Bone marrow aspirate smear · 40× oil immersion — 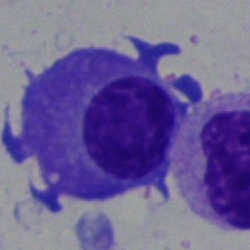

Morphology — plasmacyte.